Bone marrow smear. Cell of interest centered in the field. May-Grünwald-Giemsa/Pappenheim stain.
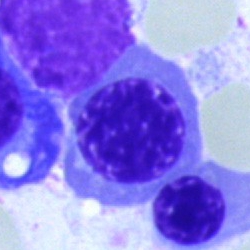A nucleated red blood cell.